Bone marrow smear. Brightfield, 40× oil-immersion objective.
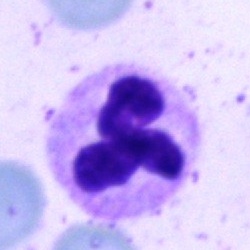
{"cell_type": "neutrophil (segmented)"}